Bone marrow smear — 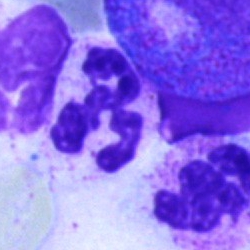

Morphology → neutrophil (segmented).